Brightfield, 40× oil-immersion objective. Bone marrow aspirate smear.
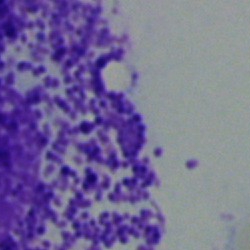 Q: What type of cell is this?
A: A cell not matching the other categories.